Cell of interest centered in the field. 40× objective, oil immersion. Bone marrow aspirate smear — 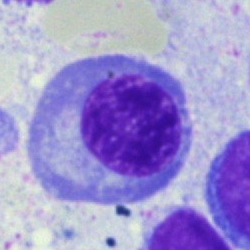

Cell type: plasmacyte.